Bone marrow smear; May-Grünwald-Giemsa/Pappenheim stain:
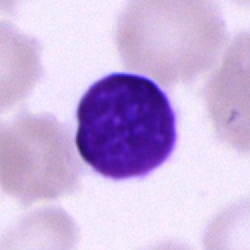 Showing an unidentifiable cell.